Bone marrow aspirate smear: 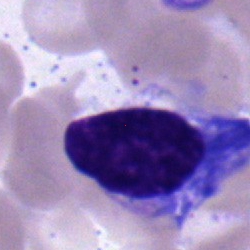
Cell — lymphocyte.